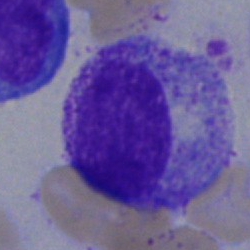 A myelocyte.